Peripheral blood film:
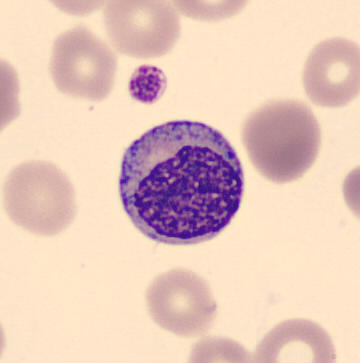
Specimen: peripheral blood smear.
Cell type: myelocyte.
Lineage: myeloid.